Bone marrow aspirate smear.
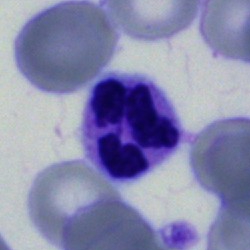 Q: What cell is this?
A: Polymorphonuclear neutrophil.